Bone marrow aspirate smear
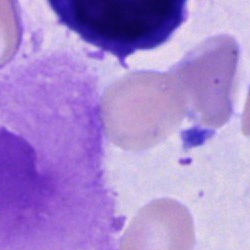

Morphology — artifact.